Pappenheim-stained; bone marrow aspirate smear:
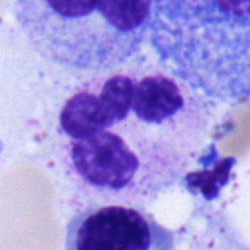Specimen: bone marrow smear.
Morphological class: polymorphonuclear neutrophil.